Bone marrow aspirate smear; Pappenheim-stained.
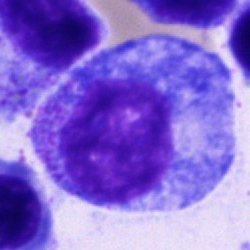Specimen: bone marrow smear.
Cell type: progranulocyte.
Lineage: myeloid.